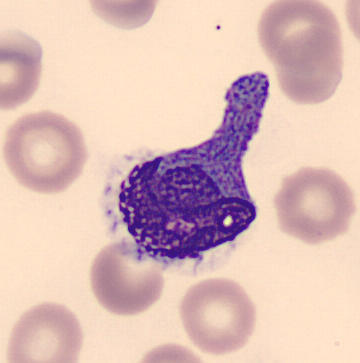Preparation: CellaVision DM96; peripheral blood smear.
Q: What is shown here?
A: It is a monocyte.